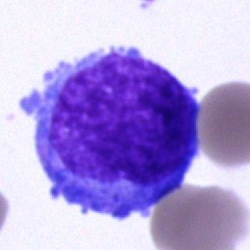

Specimen: bone marrow smear.
Morphological class: blast.